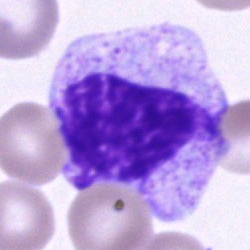
An unidentifiable cell on a bone marrow smear.